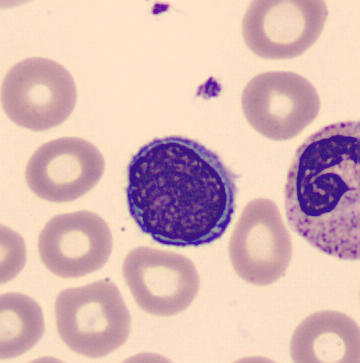

{"cell_type": "lymphocyte", "lineage": "lymphoid"} Peripheral blood smear.